Bone marrow aspirate smear: 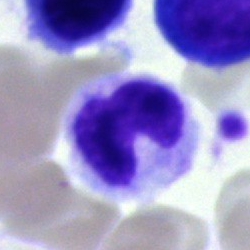Morphology consistent with a band-form neutrophil.